Bone marrow smear: 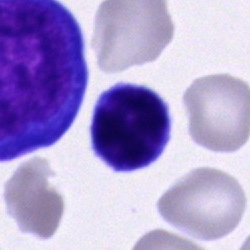

Q: What is shown here?
A: A lymphocyte.